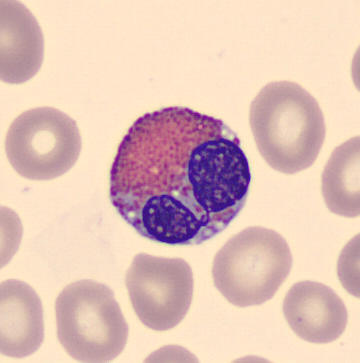CellaVision DM96 · peripheral blood smear. Morphology — eosinophil.